Cropped around one cell · brightfield, 40× oil-immersion objective · bone marrow smear: 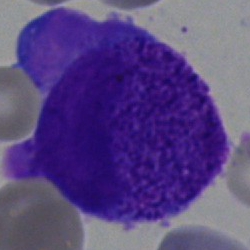 Impression — blast.